Bone marrow smear; image size 250×250:
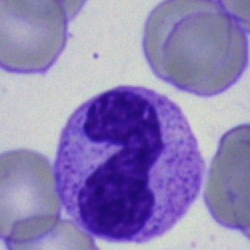
The cell shown is a band neutrophil.